Bone marrow smear.
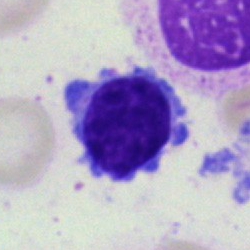 Impression → lymphocyte.